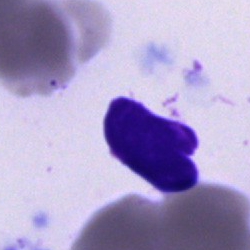
The morphological class is unidentifiable cell.